Bone marrow smear: 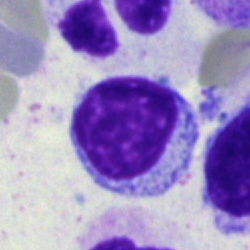

Morphological class = lymphocyte.